Bone marrow aspirate smear:
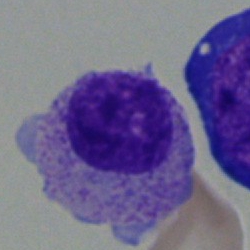
Q: Which cell type is shown here?
A: It is a myelocyte.